Brightfield microscopy, 40× oil immersion; May-Grünwald-Giemsa stain; bone marrow aspirate smear:
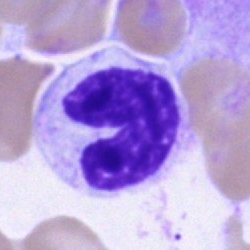 A stab cell.